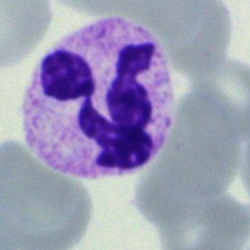 {"cell_type": "polymorphonuclear neutrophil"}